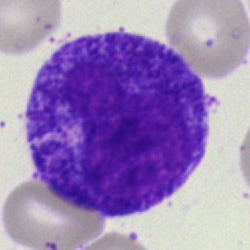 The cell shown is a promyelocyte.